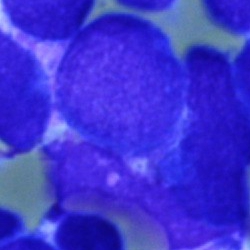The morphological class is blast.